Bone marrow smear
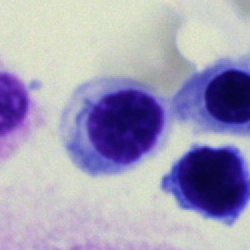

The cell shown is an erythroblast.